Bone marrow smear.
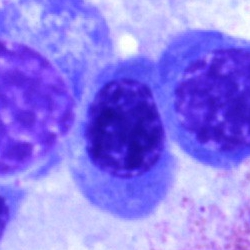 Classification = nucleated red cell.